Bone marrow aspirate smear:
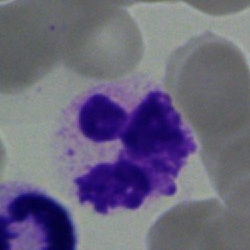

Showing a basophil.